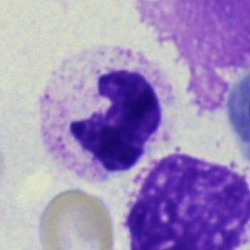
Morphology — segmented neutrophil.